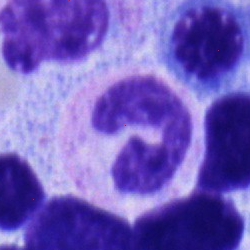

Single-cell crop from a bone marrow smear: segmented neutrophil.